Bone marrow aspirate smear: 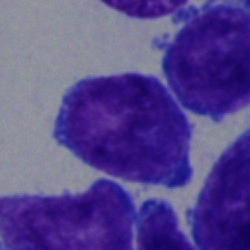
Specimen: bone marrow smear.
Classification: blast.